250×250; bone marrow smear; 40× oil immersion: 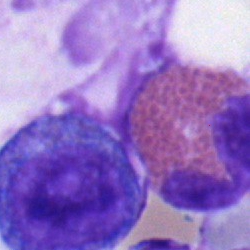 Morphology — eosinophilic granulocyte.